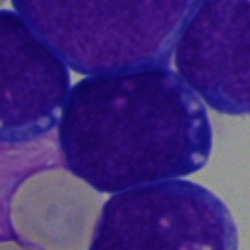{"cell_type": "blast"}